Bone marrow aspirate smear — 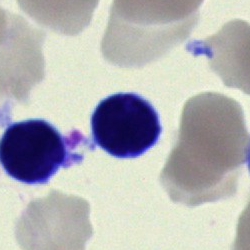A lymphocyte.